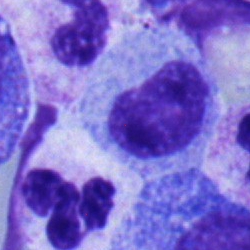Specimen: bone marrow smear.
Cell type: metamyelocyte.
Lineage: myeloid.